Bone marrow aspirate smear.
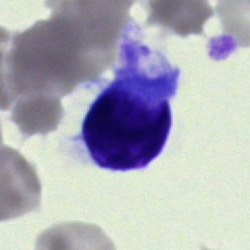Cell at the center identified as an artifact.